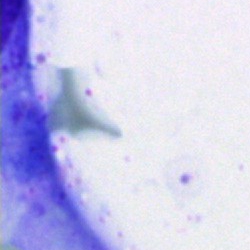
This is an artefact.